Bone marrow aspirate smear:
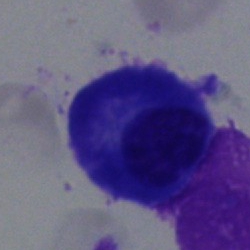 The classification is plasma cell.